Bone marrow aspirate smear.
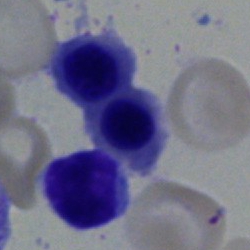
Morphological class = erythroblast.